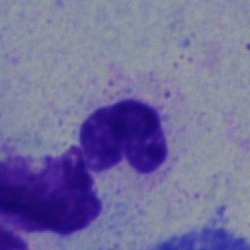

Single-cell crop from a bone marrow smear: polymorphonuclear neutrophil.